Bone marrow aspirate smear
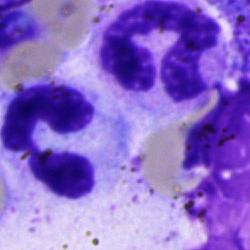
Morphology consistent with a segmented neutrophil.